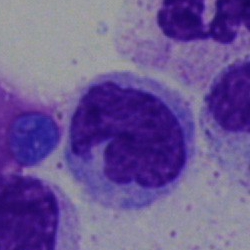

Specimen: bone marrow aspirate smear.
Cell: monocyte.